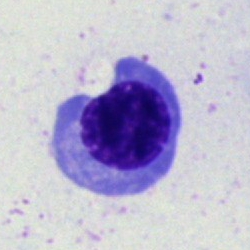Morphology — nucleated red cell.